Peripheral blood smear: 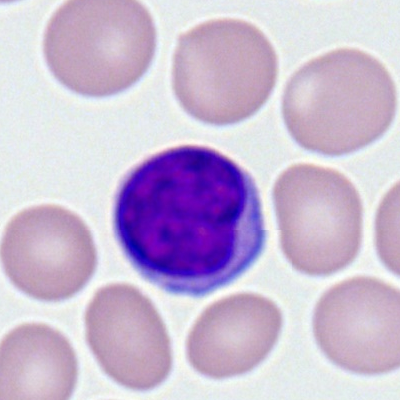Cell at the center identified as a typical lymphocyte.